Bone marrow aspirate smear
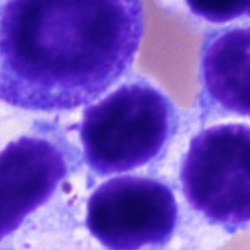 Cell at the center identified as a lymphocyte.